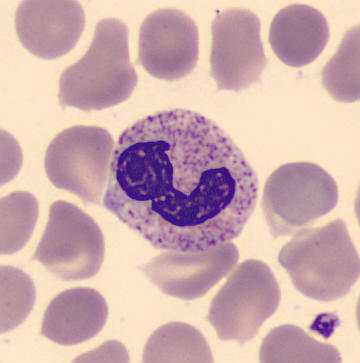Q: What is shown here?
A: Band neutrophil.

Acquisition: MGG stain; automated cell imaging (CellaVision DM96); peripheral blood smear.